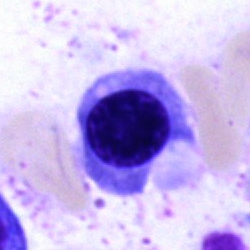

Q: What is the morphological classification of this cell?
A: A nucleated red blood cell.